May-Grünwald-Giemsa stain; cropped around one cell; bone marrow aspirate smear
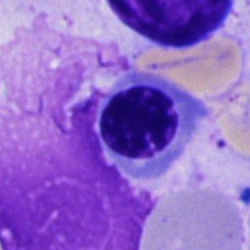

Impression — nucleated red blood cell.